Bone marrow aspirate smear: 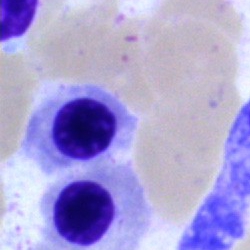 Morphology consistent with a nucleated red cell.